Bone marrow aspirate smear
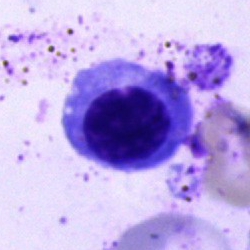

Morphology — normoblast.